Peripheral blood film
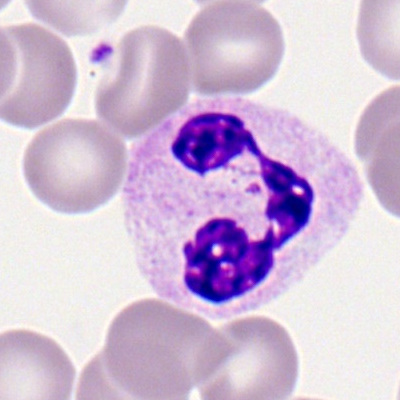 Q: Which cell type is shown here?
A: This is a neutrophil (segmented).